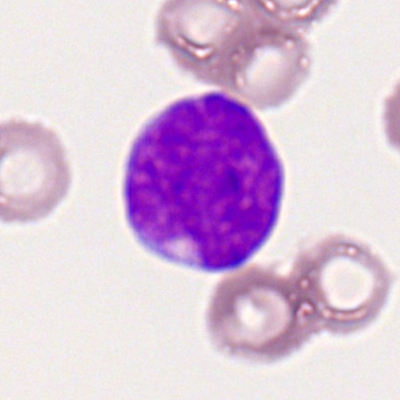

Cell at the center identified as a myeloid blast.